250×250. Bone marrow smear.
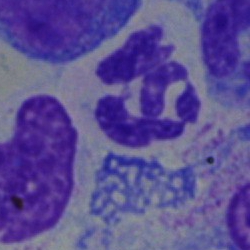Showing a neutrophil (segmented).